Single-cell crop; bone marrow smear
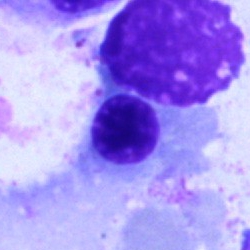

Morphology → nucleated red blood cell.